Brightfield, 40× oil-immersion objective; bone marrow smear — 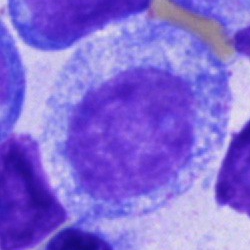
This is a promyelocyte.